Bone marrow aspirate smear. 250 by 250 pixels — 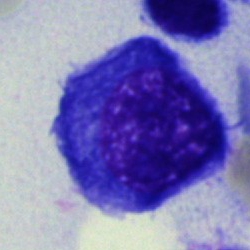

Cell type — erythroblast.